Bone marrow smear. 250×250. May-Grünwald-Giemsa stain:
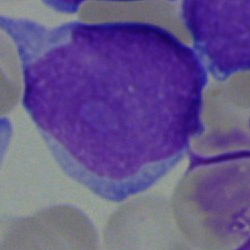Specimen: bone marrow smear.
Cell: blast.